Bone marrow smear; 250×250 px
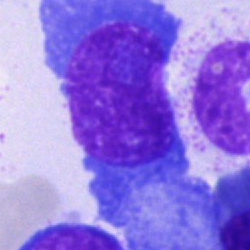 The cell shown is a plasmacyte.